Bone marrow aspirate smear: 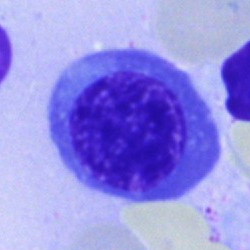

Specimen: bone marrow smear.
Cell type: nucleated red blood cell.